Bone marrow aspirate smear: 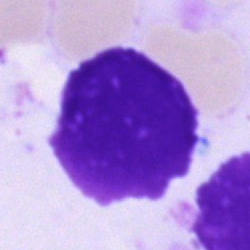Morphological class — artifact.